Bone marrow smear. Field centered on one cell. 250 by 250 pixels:
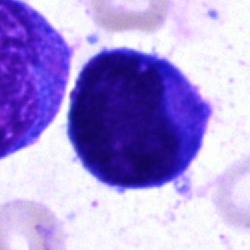

Specimen: bone marrow aspirate smear.
Morphological class: blast cell.